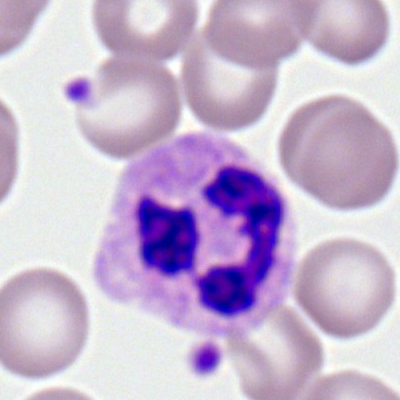
Specimen: peripheral blood smear.
Morphological class: segmented neutrophil.
Lineage: myeloid.